Peripheral blood film.
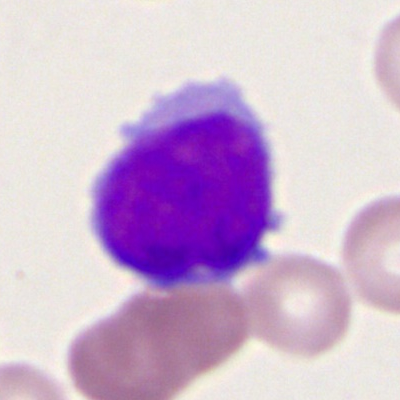Classification = myeloid blast.